Bone marrow smear. 40× oil immersion
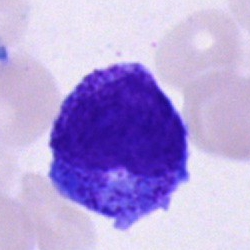Morphology consistent with a progranulocyte.